Image size 250×250 · May-Grünwald-Giemsa stain · bone marrow aspirate smear: 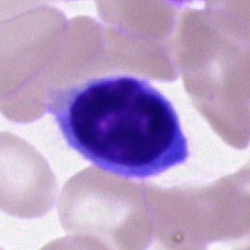

Cell type = lymphocyte.